Peripheral blood smear: 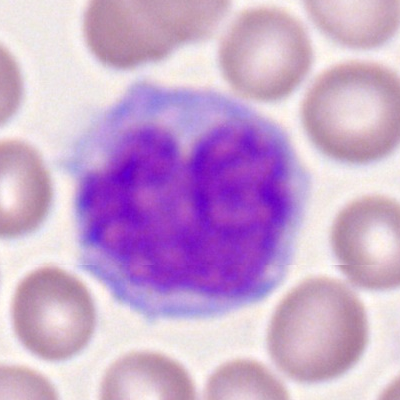

The cell type is monocyte.